Cell of interest centered in the field · bone marrow smear — 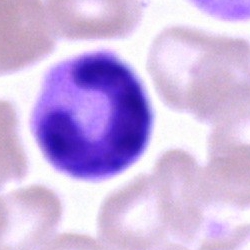

Morphological class: stab cell.